Cropped around one cell; bone marrow smear; 250×250 px — 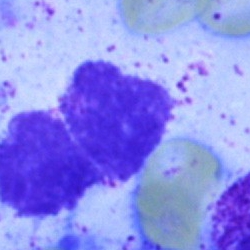 Impression → artefact.